Single-cell crop. Bone marrow smear.
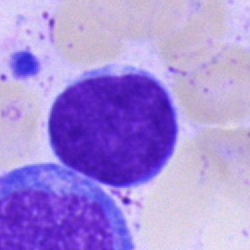 Cell at the center identified as a blast.